Bone marrow smear:
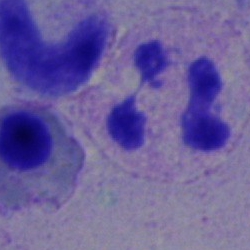

Showing a segmented neutrophil.